Bone marrow aspirate smear.
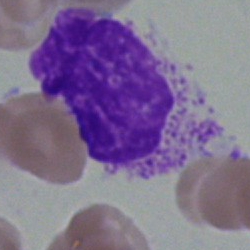
Morphology → myelocyte.